Bone marrow smear; 40× oil immersion — 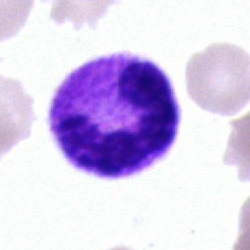 Impression — polymorphonuclear neutrophil.